Bone marrow smear:
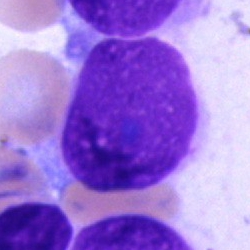
Q: What is shown here?
A: It is an artifact.